Bone marrow aspirate smear: 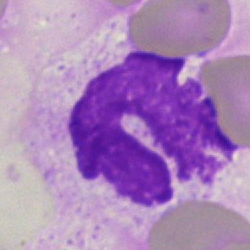
Showing a polymorphonuclear neutrophil.